Peripheral blood film; Romanowsky stain; field centered on one cell.
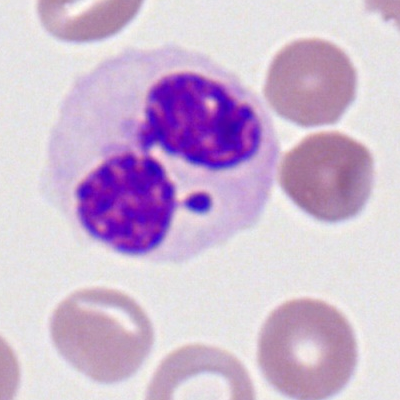 Morphology consistent with a segmented neutrophil.